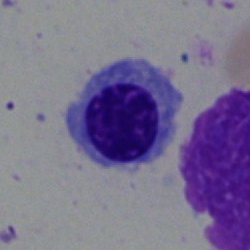
Cell: nucleated red blood cell.